Brightfield, 100× oil-immersion objective. Peripheral blood film.
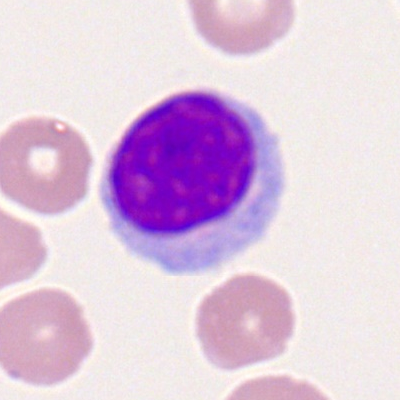Cell: lymphocyte.